Bone marrow aspirate smear — 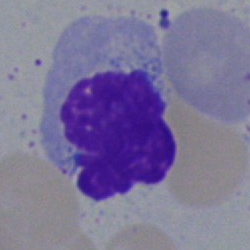Morphological class — artifact.